Bone marrow aspirate smear: 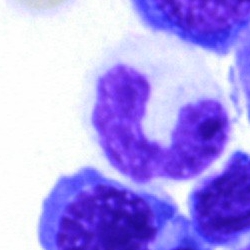
The cell shown is a polymorphonuclear neutrophil.